Bone marrow smear · 250×250 px · MGG-stained — 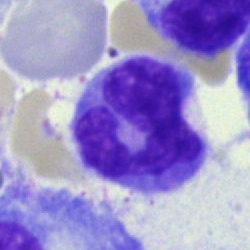
Specimen: bone marrow aspirate smear.
Morphological class: monocyte.